Bone marrow smear. Field centered on one cell.
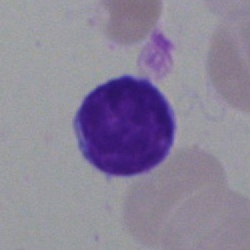Specimen: bone marrow aspirate smear.
Cell: lymphocyte.
Lineage: lymphoid.